250×250 px; bone marrow aspirate smear; Pappenheim-stained — 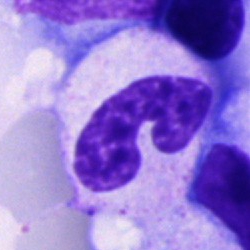 Impression — neutrophil (band).